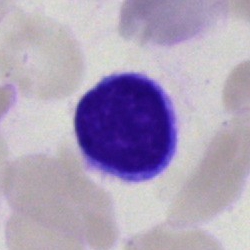
{"cell_type": "lymphocyte"}